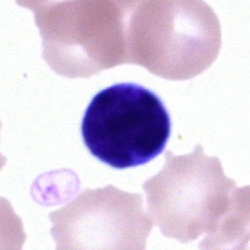
Cell type: lymphocyte.